Bone marrow aspirate smear: 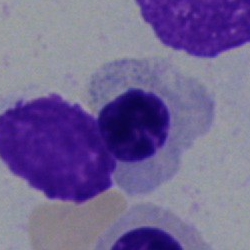
Specimen: bone marrow aspirate smear.
Cell: erythroblast.